Brightfield microscopy, 40× oil immersion. Bone marrow aspirate smear
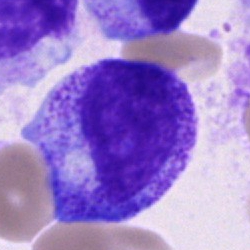Q: What cell is this?
A: It is a progranulocyte.